Bone marrow smear · 40× oil immersion.
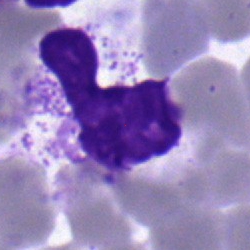

Morphology consistent with a band-form neutrophil.